Brightfield, 40× oil-immersion objective. Cropped around one cell. Bone marrow aspirate smear:
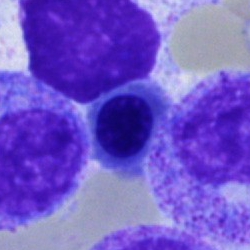 Q: Which cell type is shown here?
A: It is a normoblast.